Bone marrow smear; May-Grünwald-Giemsa stain
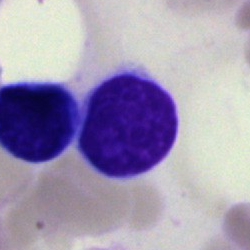Q: Identify the cell.
A: A lymphocyte.